Bone marrow smear:
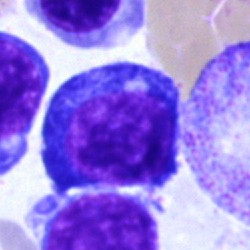 Cell type = normoblast.